Peripheral blood smear · May Grünwald-Giemsa stain · cell of interest centered in the field: 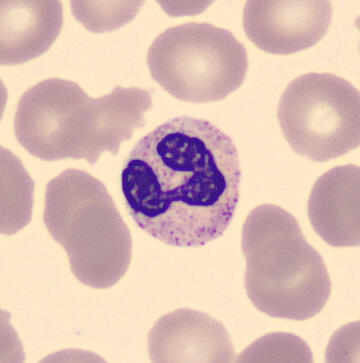This is a segmented neutrophil.